250 by 250 pixels · bone marrow smear: 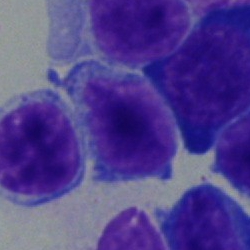Q: What type of cell is this?
A: It is a lymphocyte.